MGG-stained · bone marrow aspirate smear · field centered on one cell: 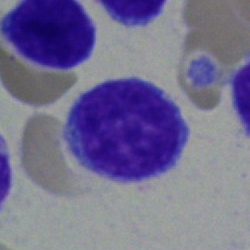
The cell type is lymphocyte.